Bone marrow aspirate smear
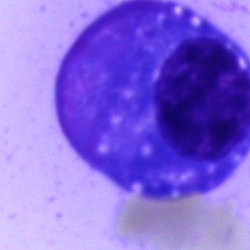Morphology consistent with a plasmacyte.